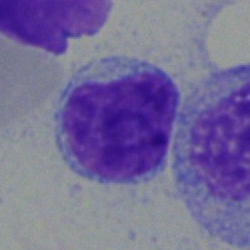

Cell type: lymphocyte.